Bone marrow aspirate smear: 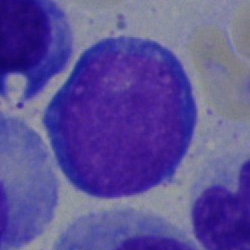
Showing a proerythroblast.